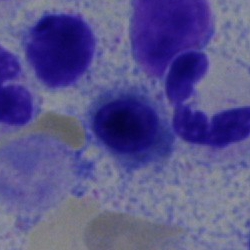
Cell type — normoblast.